Bone marrow smear: 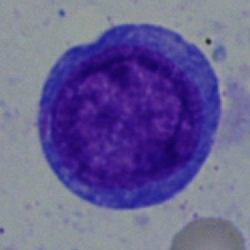

Morphology consistent with a blast.